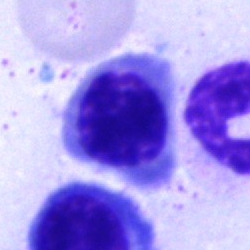

Specimen: bone marrow smear.
Morphological class: nucleated red cell.
Lineage: erythroid.